Image size 250×250; bone marrow aspirate smear; 40× oil immersion — 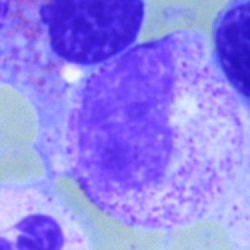
Showing a myelocyte.